Bone marrow smear — 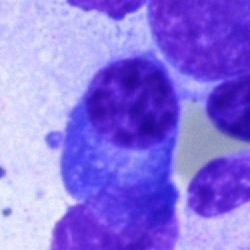

Cell type: plasma cell.